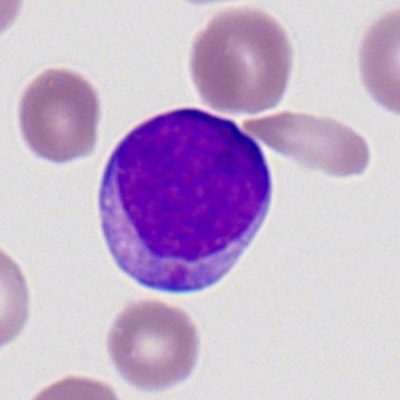 The cell type is myeloid blast.